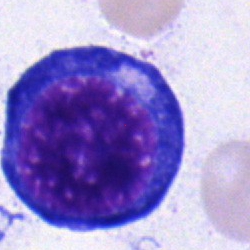 Cell at the center identified as a pronormoblast.